Bone marrow smear. 40× objective, oil immersion.
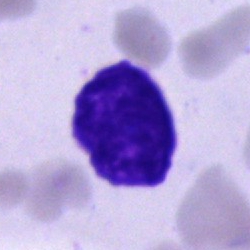

Classification — artifact.